Bone marrow smear. 40× objective, oil immersion: 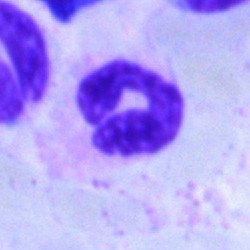Morphology — neutrophil (segmented).